Bone marrow smear
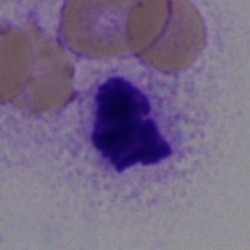Morphological class — neutrophil (segmented).